May-Grünwald-Giemsa stain. Bone marrow smear. Image size 250×250:
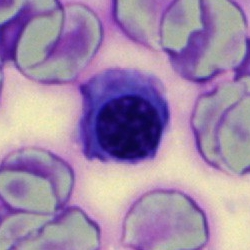 {"cell_type": "nucleated red cell"}